Bone marrow smear.
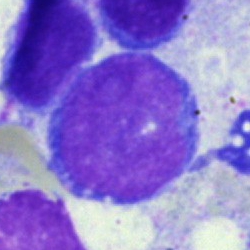
Showing a blast cell.